Bone marrow aspirate smear.
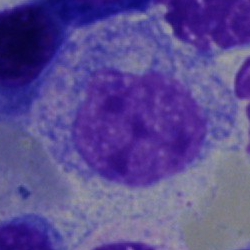 Q: What type of cell is this?
A: This is a progranulocyte.